250 by 250 pixels. Bone marrow smear — 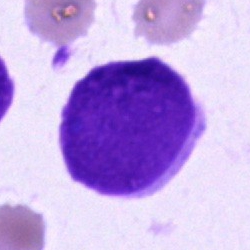
Morphological class — artefact.